Peripheral blood smear · 400 by 400 pixels — 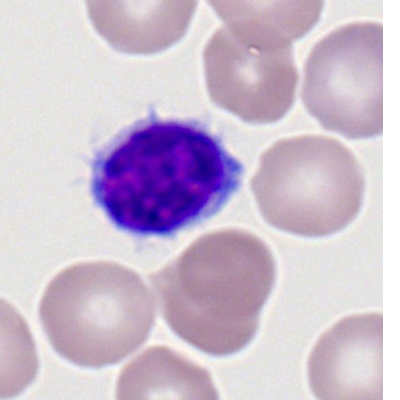 Morphological class = typical lymphocyte.